MGG-stained · 40× oil immersion · bone marrow aspirate smear — 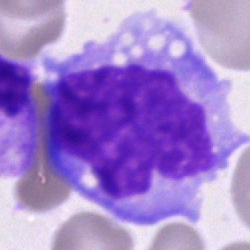Monocyte.